Bone marrow smear
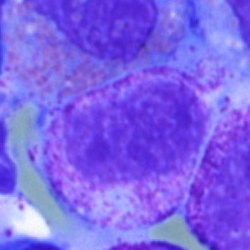
{"cell_type": "stab cell", "lineage": "myeloid"}